Bone marrow smear · 40× oil immersion — 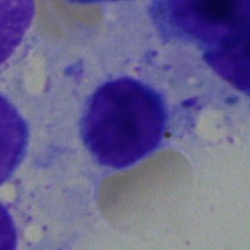

This is a lymphocyte.